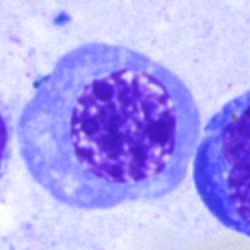

Cell at the center identified as a normoblast.